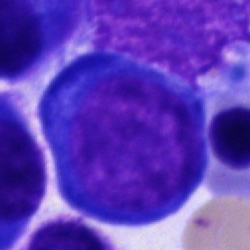
Bone marrow aspirate smear, cell at the center — proerythroblast.